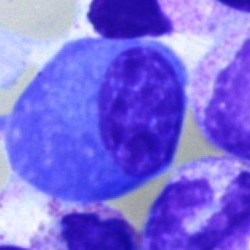

A plasma cell.